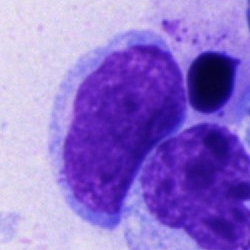 Specimen: bone marrow smear.
Morphological class: blast.